Bone marrow aspirate smear
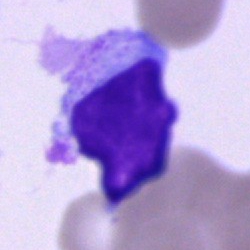 Cell type = lymphocyte.